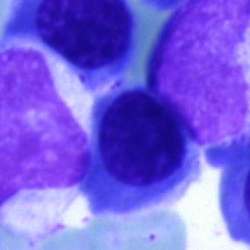The cell is erythroblast.